Bone marrow aspirate smear
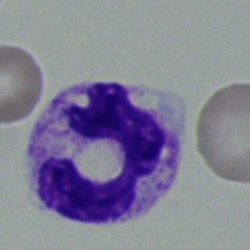

Showing a neutrophil (segmented).